Bone marrow aspirate smear — 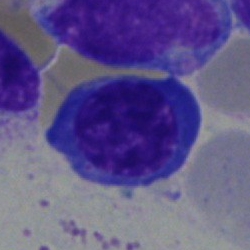 Morphology consistent with an erythroblast.